Bone marrow smear — 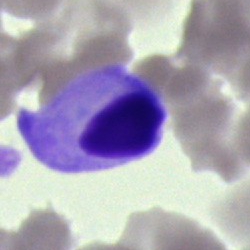
Specimen: bone marrow smear.
Classification: artifact.